Bone marrow aspirate smear:
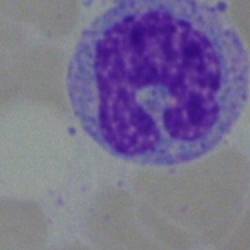
Monocyte.